Peripheral blood film. Field centered on one cell
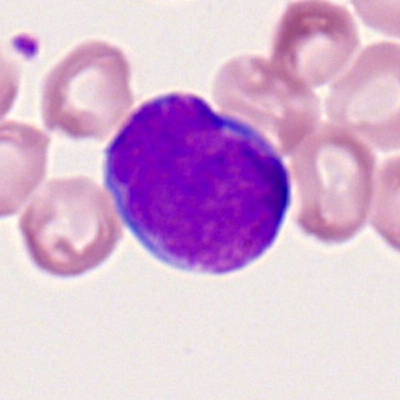
Q: Identify the cell.
A: Myeloid blast.